Bone marrow smear. 40× objective, oil immersion: 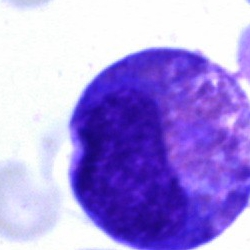
This is a promyelocyte.